May-Grünwald-Giemsa/Pappenheim stain. 40× objective, oil immersion. Bone marrow aspirate smear.
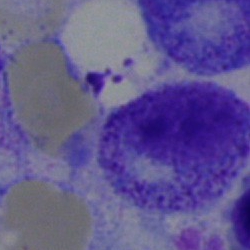 Showing a myelocyte.